Bone marrow smear.
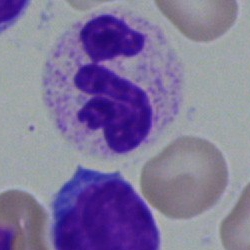Morphological class — polymorphonuclear neutrophil.